Bone marrow smear · 250×250 px: 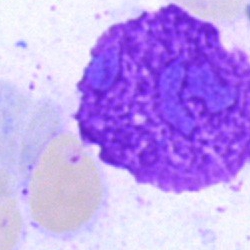
{"cell_type": "artifact"}